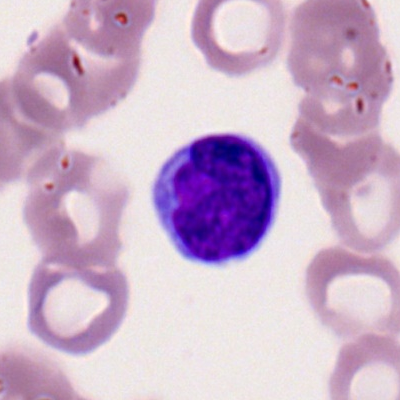 Lymphocyte.